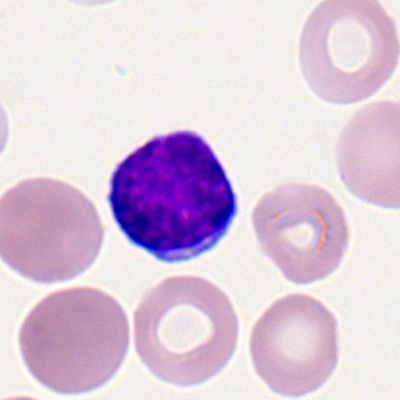
Specimen: peripheral blood smear.
Cell: lymphocyte.